Bone marrow aspirate smear:
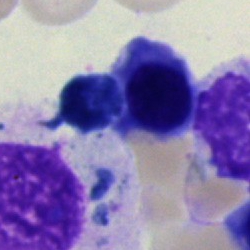An erythroblast.